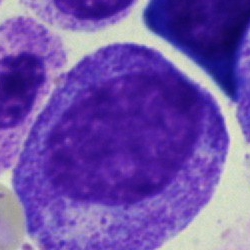
Impression → progranulocyte.